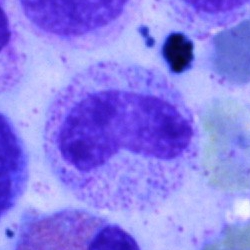 Morphology → band neutrophil.